Bone marrow aspirate smear.
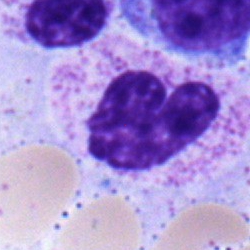 The classification is band neutrophil.